Brightfield, 40× oil-immersion objective · bone marrow smear · cropped around one cell
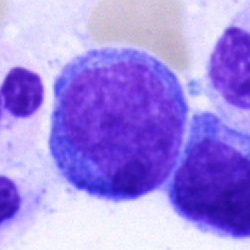 Impression → blast cell.